Bone marrow aspirate smear · MGG-stained — 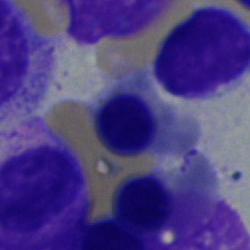

{"cell_type": "nucleated red cell", "lineage": "erythroid"}